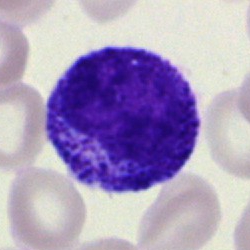 Specimen: bone marrow smear.
Cell type: progranulocyte.
Lineage: myeloid.